Bone marrow aspirate smear — 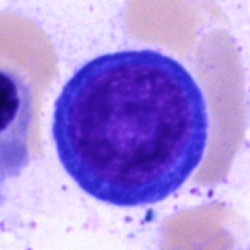 Showing a pronormoblast.